Bone marrow aspirate smear:
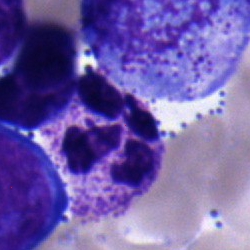
The cell shown is a band neutrophil.